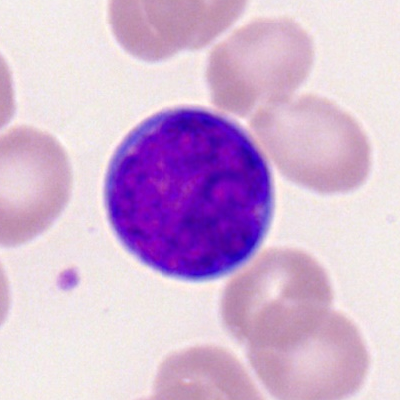
Morphology consistent with a myeloid blast.